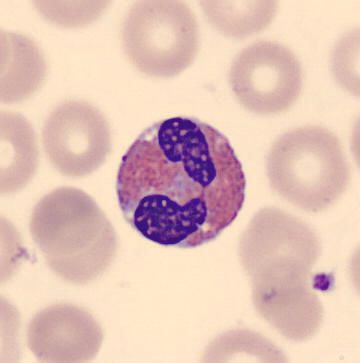

Preparation: Peripheral blood film. Morphological class — eosinophilic granulocyte.